Cell of interest centered in the field; bone marrow smear: 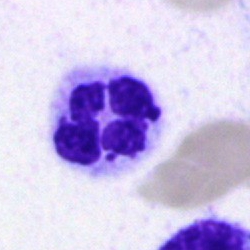

Cell at the center identified as a neutrophil (segmented).